40× oil immersion · bone marrow aspirate smear · field centered on one cell: 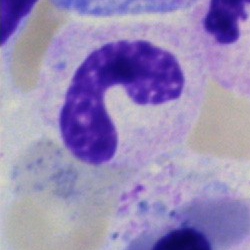

Q: What cell is this?
A: A neutrophil (segmented).